Bone marrow smear: 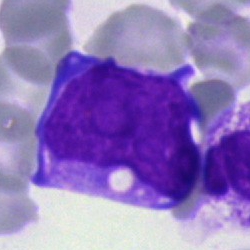Specimen: bone marrow aspirate smear.
Morphological class: blast.